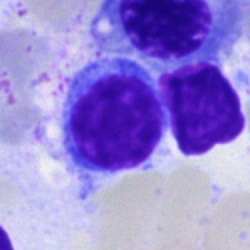 The cell shown is a lymphocyte.